Bone marrow aspirate smear — 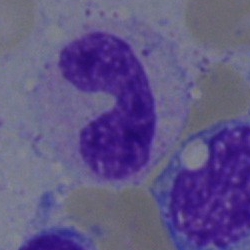

Specimen: bone marrow aspirate smear.
Cell: stab cell.